Cropped around one cell · bone marrow smear · MGG-stained:
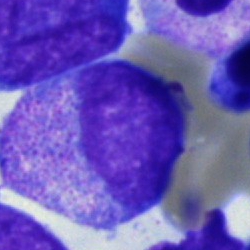Q: Identify the cell.
A: Progranulocyte.